MGG-stained · bone marrow aspirate smear:
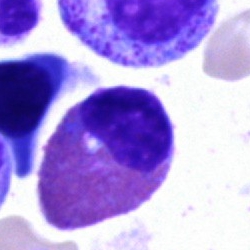This is an eosinophilic granulocyte.